Bone marrow smear: 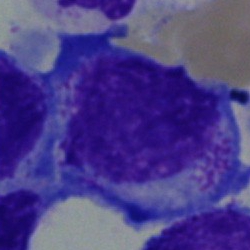 Morphology consistent with a promyelocyte.